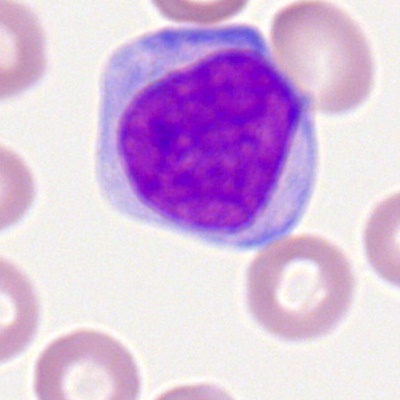 Morphological class = myeloblast.